Bone marrow aspirate smear.
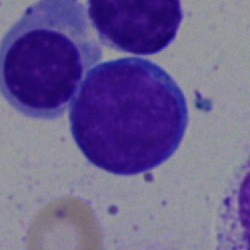

{"cell_type": "lymphocyte"}